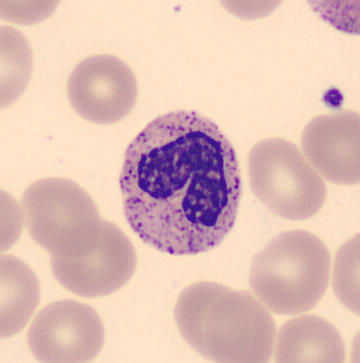Acquisition: CellaVision DM96.
Specimen: peripheral blood film.
Cell type: neutrophil (band).
Lineage: myeloid.